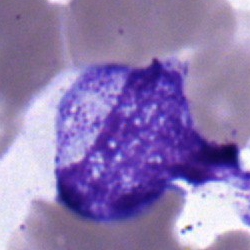 Cell type — myelocyte.